Cropped around one cell. Bone marrow smear. May-Grünwald-Giemsa/Pappenheim stain
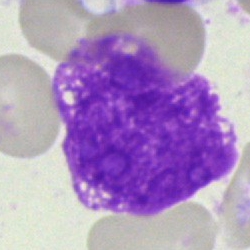Impression → artefact.